MGG-stained · bone marrow aspirate smear: 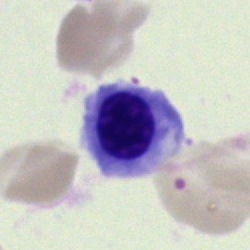

Impression → nucleated red blood cell.